Bone marrow smear.
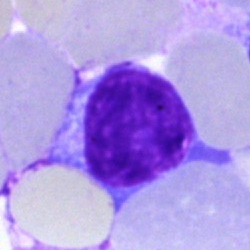

The cell shown is an artifact.